Image size 250×250; bone marrow aspirate smear:
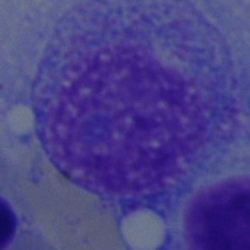 A promyelocyte.